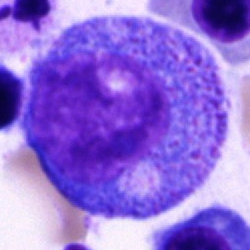

Cell — progranulocyte.